Bone marrow aspirate smear: 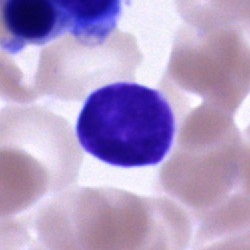
The cell is unidentifiable cell.